Bone marrow aspirate smear: 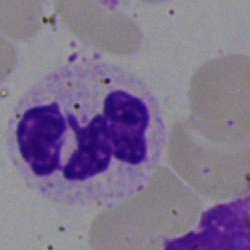 Morphological class = polymorphonuclear neutrophil.